Bone marrow smear:
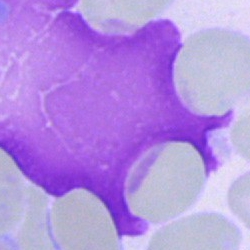 Specimen: bone marrow smear.
Morphological class: artifact.